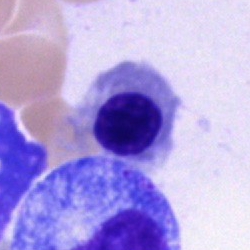
Morphological class = nucleated red blood cell.